Bone marrow smear
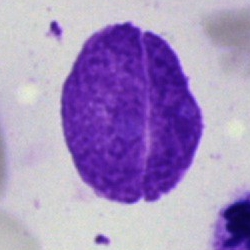
The cell shown is an artifact.